Bone marrow aspirate smear. Cropped around one cell.
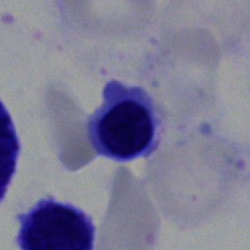 Q: What is the morphological classification of this cell?
A: A nucleated red blood cell.